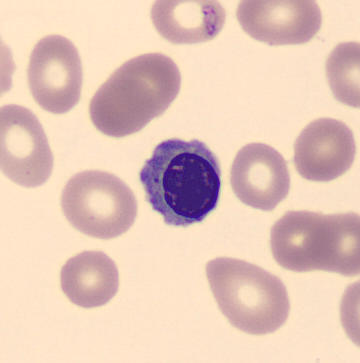
Preparation: Field centered on one cell. Peripheral blood film. MGG-stained.
Q: Identify the cell.
A: It is a nucleated red cell.